Bone marrow aspirate smear
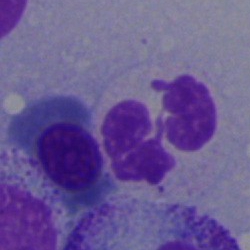Q: Which cell type is shown here?
A: This is a neutrophil (segmented).